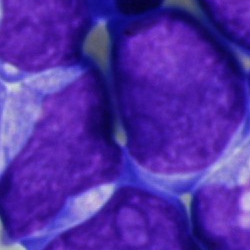
Morphological class — blast cell.